Bone marrow smear:
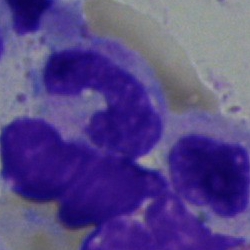 Morphological class: band-form neutrophil.